Bone marrow aspirate smear
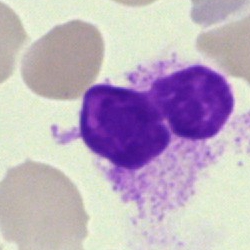
Impression — artefact.